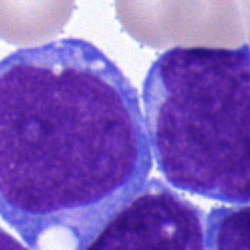

A blast on a bone marrow smear.